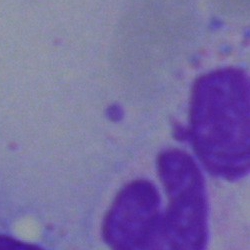

Morphology → artefact.